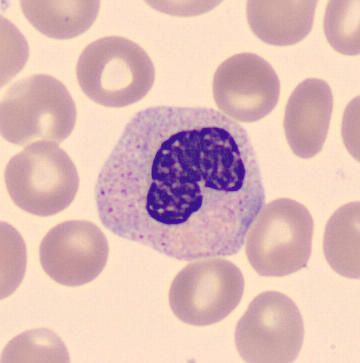 Single-cell crop from a peripheral blood smear: neutrophil (band).